Bone marrow smear:
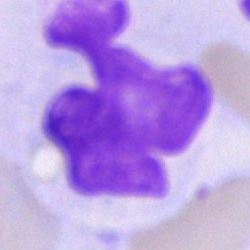 Cell — artefact.